Bone marrow smear
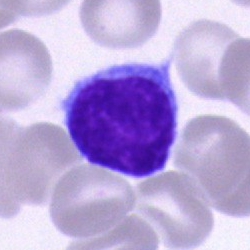Cell at the center identified as a lymphocyte.